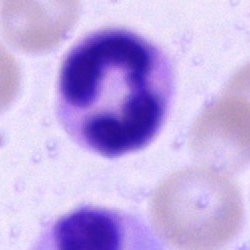

Cell at the center identified as a neutrophil (segmented).